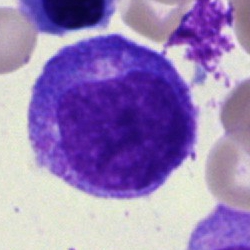
Showing a myelocyte.